Peripheral blood smear · field centered on one cell.
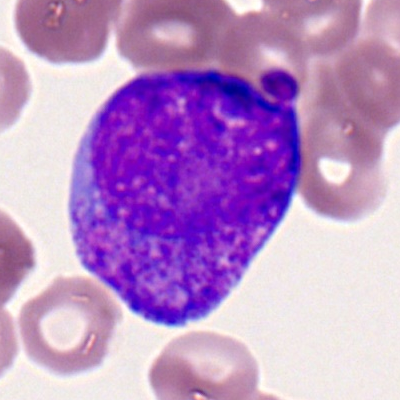
Impression → myeloblast.